Cropped around one cell · bone marrow aspirate smear: 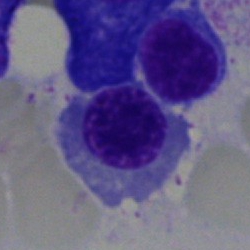

Showing an erythroblast.